Bone marrow smear
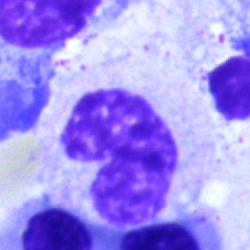Q: Identify the cell.
A: Band neutrophil.